40× oil immersion · bone marrow smear — 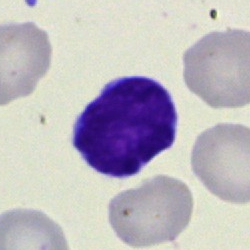The cell type is lymphocyte.